Brightfield microscopy, 40× oil immersion; MGG-stained; bone marrow aspirate smear
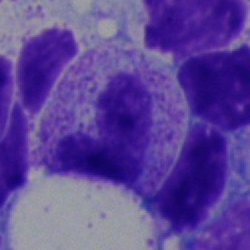
Specimen: bone marrow smear.
Classification: segmented neutrophil.